Bone marrow smear:
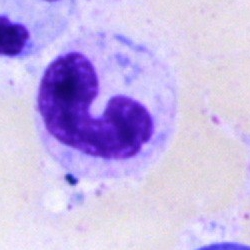Q: What is shown here?
A: This is a stab cell.